Bone marrow smear: 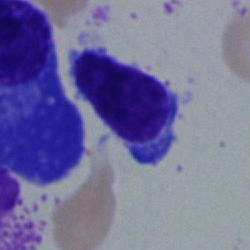

Classification — lymphocyte.